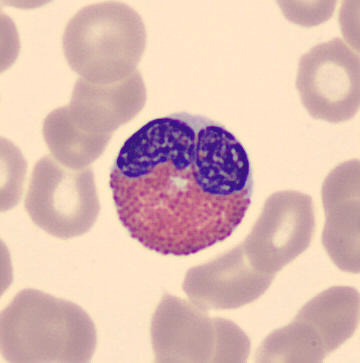 Image: Peripheral blood smear · CellaVision DM96 digital cell image.
Classification — eosinophil.